40× oil immersion · bone marrow smear: 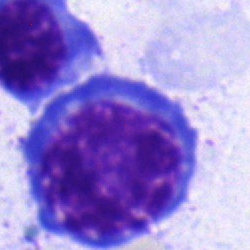Impression → nucleated red cell.